250×250 px; brightfield microscopy, 40× oil immersion; bone marrow aspirate smear — 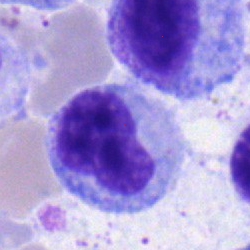

Specimen: bone marrow aspirate smear.
Classification: stab cell.